Bone marrow aspirate smear · 40× objective, oil immersion:
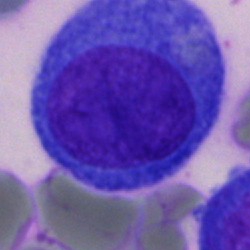 Cell: blast cell.